Bone marrow smear: 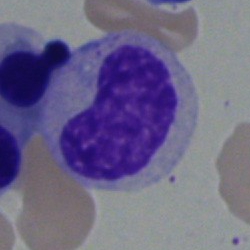
Metamyelocyte.